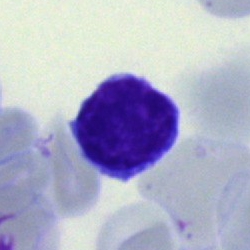Q: Identify the cell.
A: It is a lymphocyte.